Bone marrow smear — 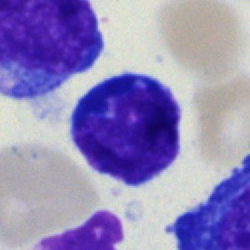

Showing a lymphocyte.